Peripheral blood smear — 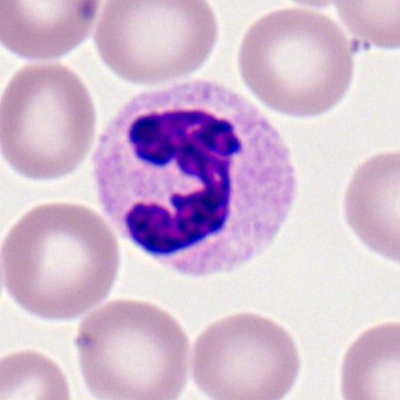 Neutrophil (segmented).